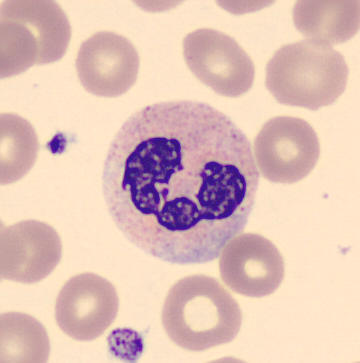Morphology — neutrophil (segmented). Image: Peripheral blood film.